250×250. Bone marrow smear — 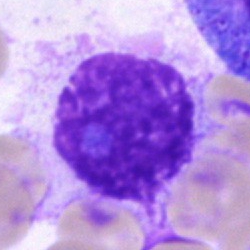 Q: What is shown here?
A: An artefact.